Bone marrow smear: 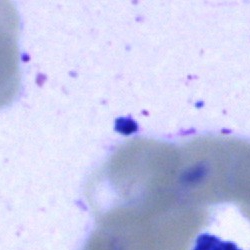
Classification = artifact.